Bone marrow smear; 250 by 250 pixels — 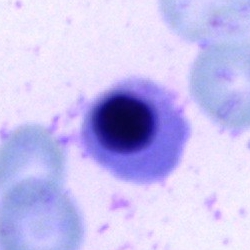
{"cell_type": "normoblast"}